Peripheral blood film; Romanowsky-type stain — 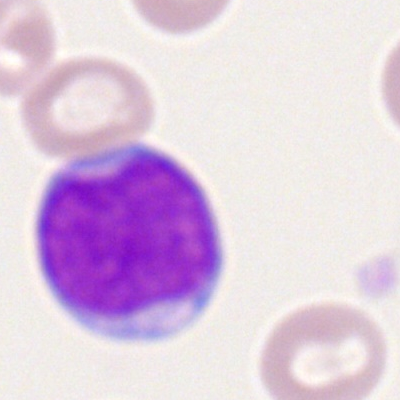The classification is myeloid blast.